Bone marrow smear.
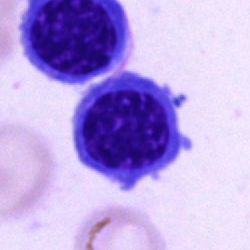Specimen: bone marrow aspirate smear.
Cell type: erythroblast.